Romanowsky stain. Peripheral blood film: 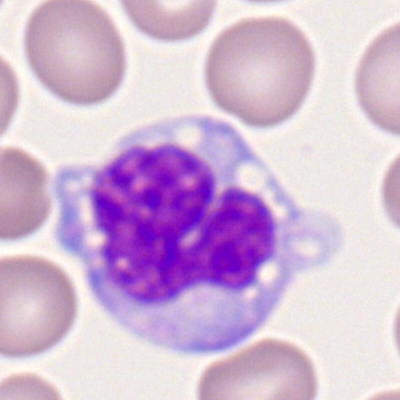

The cell is monocyte.